Bone marrow aspirate smear:
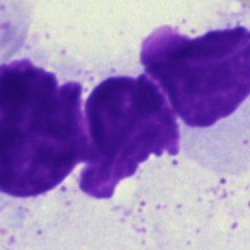
Specimen: bone marrow smear.
Cell type: artefact.